Bone marrow smear; brightfield microscopy, 40× oil immersion; 250×250 px.
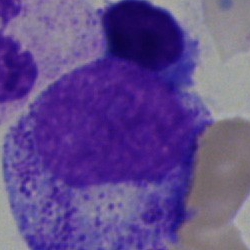{"cell_type": "myelocyte"}